Bone marrow aspirate smear.
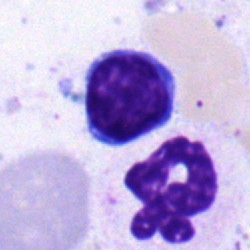
Morphology → lymphocyte.